Bone marrow smear.
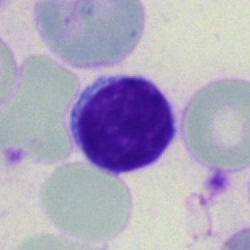Q: What type of cell is this?
A: A lymphocyte.